Bone marrow aspirate smear; cell of interest centered in the field; 250×250 px.
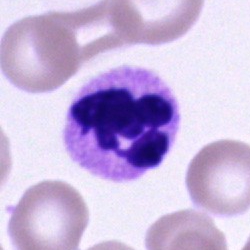 A polymorphonuclear neutrophil.